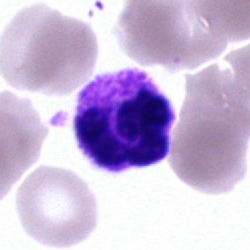Cell at the center identified as a segmented neutrophil.